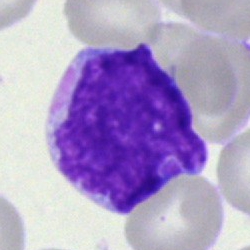
Showing a blast.